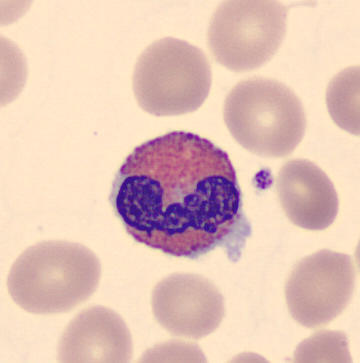

Preparation: MGG stain · peripheral blood smear.

Morphology — eosinophilic granulocyte.